Peripheral blood smear:
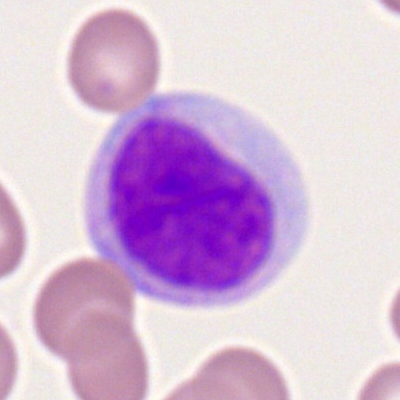

Specimen: peripheral blood film.
Classification: lymphocyte.
Lineage: lymphoid.